Bone marrow smear · MGG-stained: 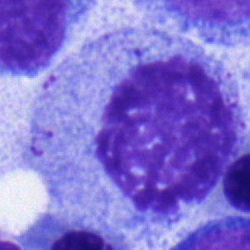
Specimen: bone marrow smear.
Cell type: myelocyte.